Bone marrow aspirate smear — 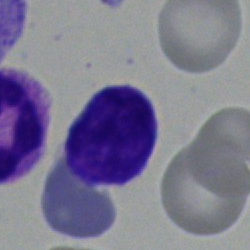Showing a lymphocyte.